Bone marrow aspirate smear · 40× oil immersion: 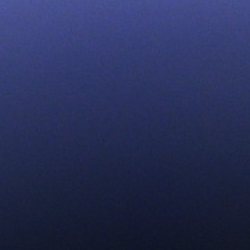
Q: What is shown here?
A: An artifact.